250×250 px. Bone marrow smear: 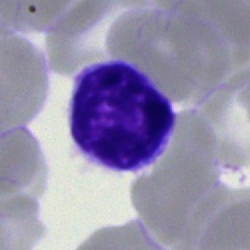 Specimen: bone marrow aspirate smear.
Cell type: lymphocyte.
Lineage: lymphoid.